Bone marrow smear.
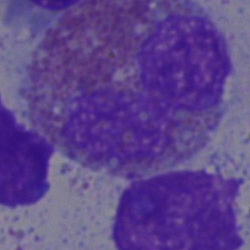
Specimen: bone marrow aspirate smear.
Classification: eosinophil.